Bone marrow aspirate smear: 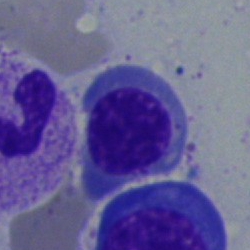Nucleated red blood cell.